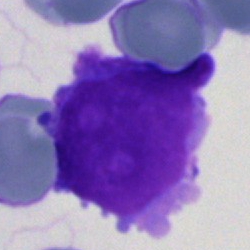
Bone marrow smear showing a blast.